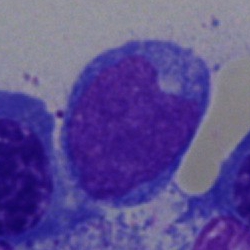Morphology consistent with a progranulocyte.